Peripheral blood smear — 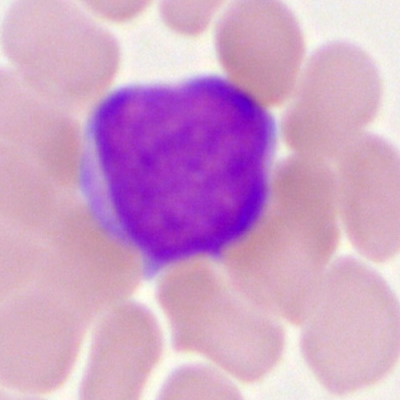Myeloid blast.